Bone marrow smear · 40× objective, oil immersion.
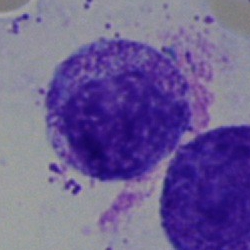 {"cell_type": "myelocyte"}